Romanowsky-type stain. Peripheral blood film — 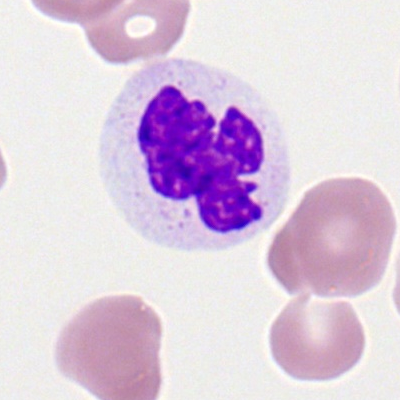

Cell = neutrophil (segmented).